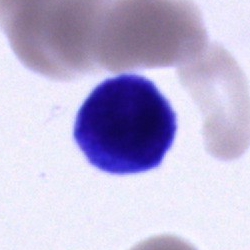 Bone marrow smear showing an unidentifiable cell.